Bone marrow aspirate smear: 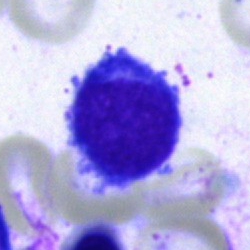Q: What cell is this?
A: It is a lymphocyte.